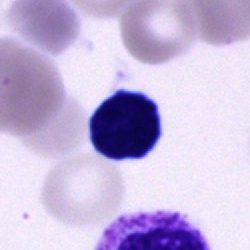 A lymphocyte.